Bone marrow smear — 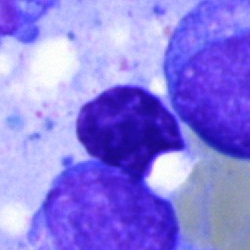Classification = artefact.